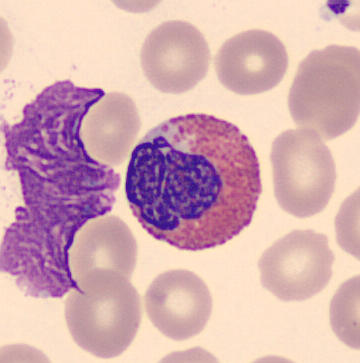
Specimen: peripheral blood film.
Classification: eosinophilic granulocyte.
Lineage: myeloid.